MGG-stained. Bone marrow aspirate smear. 250×250
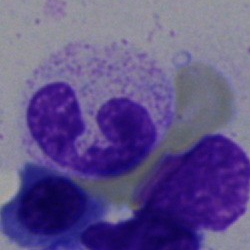

Q: Which cell type is shown here?
A: A neutrophil (segmented).